Field centered on one cell. Bone marrow smear — 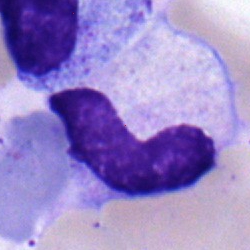

{"cell_type": "band-form neutrophil"}